Cropped around one cell; bone marrow aspirate smear: 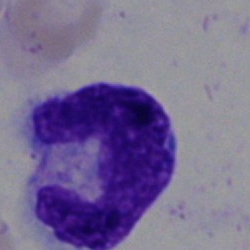

The classification is monocyte.